Bone marrow smear — 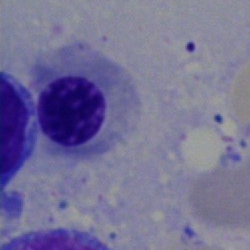

Q: What cell is this?
A: Nucleated red cell.